Pappenheim-stained. 40× oil immersion. Bone marrow aspirate smear
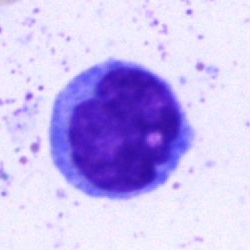 Cell type: monocyte.